Bone marrow smear. May-Grünwald-Giemsa/Pappenheim stain: 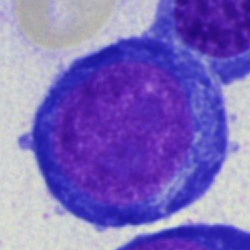 The cell shown is a proerythroblast.